Brightfield, 40× oil-immersion objective; bone marrow aspirate smear: 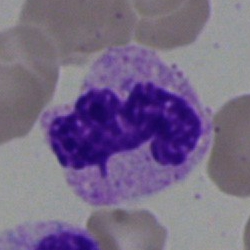

Classification = segmented neutrophil.